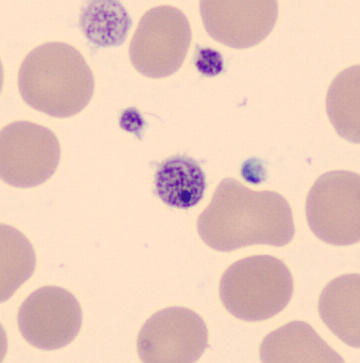

Acquisition: Image size 360×363. Specimen: peripheral blood smear.
Cell type: thrombocyte.